Cell of interest centered in the field · bone marrow aspirate smear — 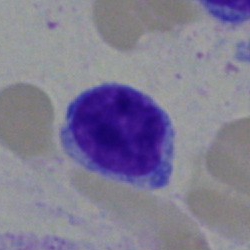

Q: What is the morphological classification of this cell?
A: Lymphocyte.